May-Grünwald-Giemsa/Pappenheim stain. Bone marrow smear: 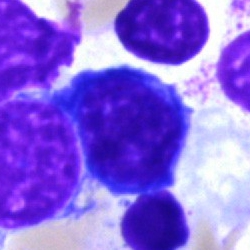 Morphology — erythroblast.